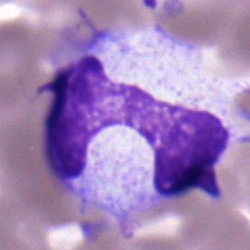Specimen: bone marrow smear.
Morphological class: band neutrophil.
Lineage: myeloid.